Pappenheim-stained. Bone marrow smear:
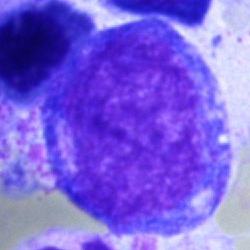The cell is progranulocyte.